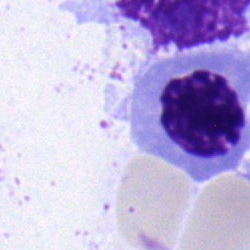

Morphological class: nucleated red cell.